40× oil immersion · field centered on one cell · bone marrow aspirate smear — 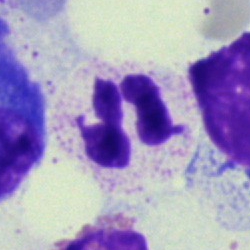

Specimen: bone marrow aspirate smear.
Cell type: neutrophil (segmented).